Bone marrow smear:
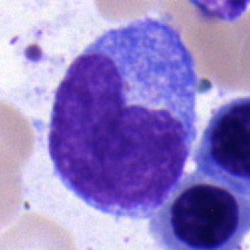

This is a monocyte.